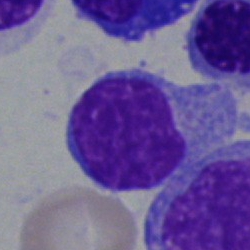The cell is lymphocyte.